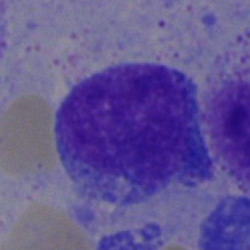
{"cell_type": "promyelocyte", "lineage": "myeloid"}